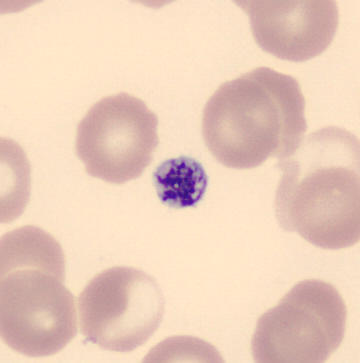 Q: What is shown here?
A: Platelet (thrombocyte).
Preparation: Peripheral blood film. May Grünwald-Giemsa stain. 360 by 363 pixels.